Bone marrow smear. Cropped around one cell — 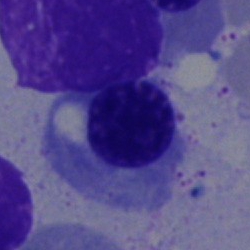

The morphological class is nucleated red blood cell.